Bone marrow aspirate smear · cell of interest centered in the field
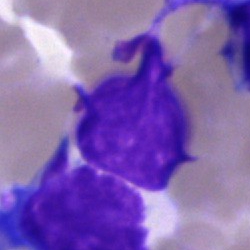

An artefact.